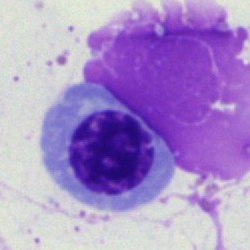Specimen: bone marrow smear.
Morphological class: nucleated red blood cell.
Lineage: erythroid.